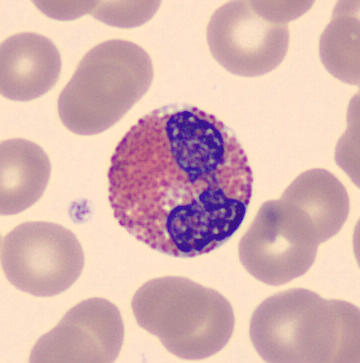
An eosinophilic granulocyte.
Acquisition: 360 by 363 pixels. Peripheral blood smear.